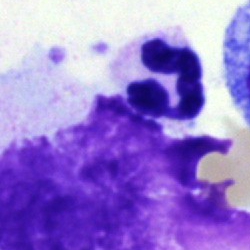
Impression → segmented neutrophil.